Bone marrow aspirate smear: 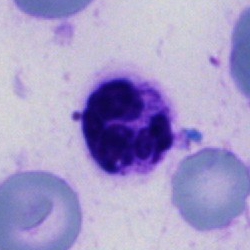

Q: What type of cell is this?
A: It is a polymorphonuclear neutrophil.